Field centered on one cell · peripheral blood film:
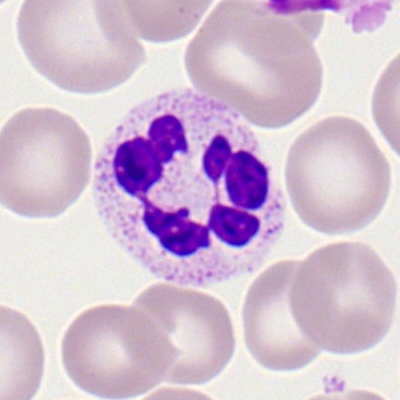

Q: Identify the cell.
A: It is a polymorphonuclear neutrophil.